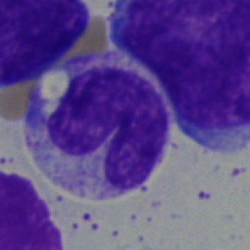 Morphology → stab cell.